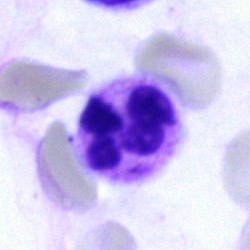 A segmented neutrophil on a bone marrow smear.